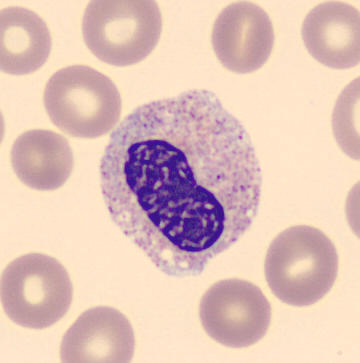

CellaVision DM96; peripheral blood film.

A stab cell.